Bone marrow smear · brightfield microscopy, 40× oil immersion.
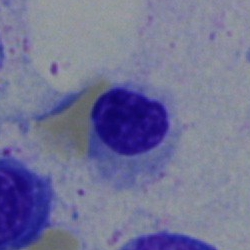 Morphology consistent with a nucleated red cell.